Image size 250×250. Brightfield, 40× oil-immersion objective. Bone marrow aspirate smear
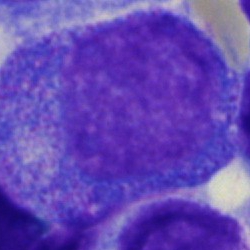A progranulocyte.